Bone marrow aspirate smear; 250×250 px: 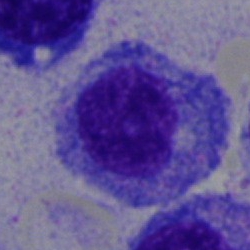Morphology consistent with a promyelocyte.